250×250 px; bone marrow aspirate smear: 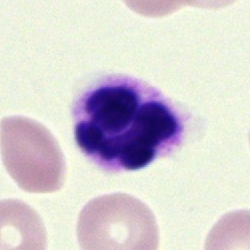
Morphological class — segmented neutrophil.